Bone marrow smear; brightfield microscopy, 40× oil immersion; cell of interest centered in the field — 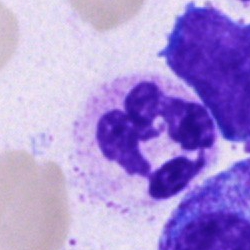
Morphology consistent with a segmented neutrophil.